Bone marrow smear:
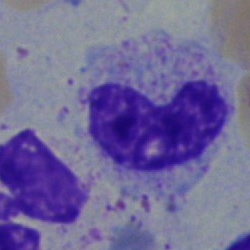 Morphology consistent with a band-form neutrophil.